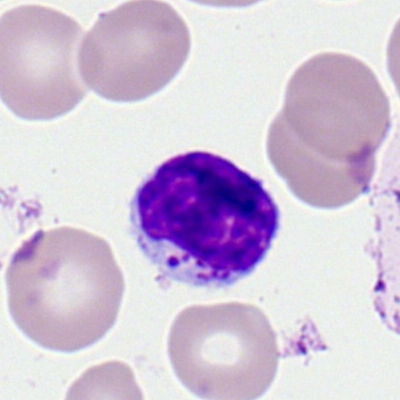
Morphology → lymphocyte.